Bone marrow smear. Cell of interest centered in the field:
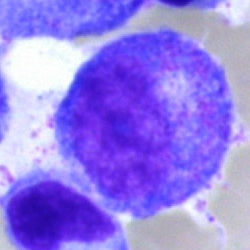Q: What is shown here?
A: It is a progranulocyte.